Bone marrow aspirate smear; 40× oil immersion: 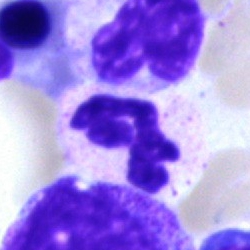 Cell at the center identified as a polymorphonuclear neutrophil.